Bone marrow smear · cropped around one cell
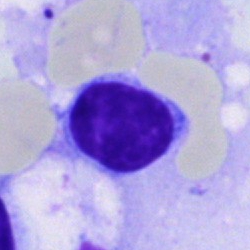Cell type: lymphocyte.